Bone marrow aspirate smear
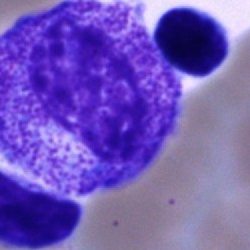

Impression — progranulocyte.